Bone marrow aspirate smear · May-Grünwald-Giemsa stain — 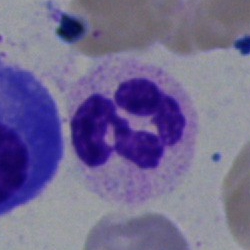 Morphological class = polymorphonuclear neutrophil.